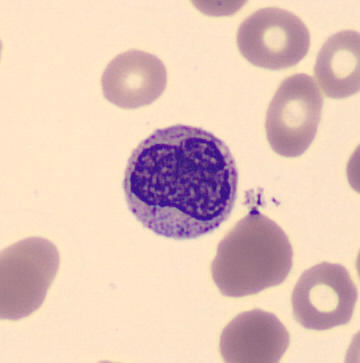 Specimen: peripheral blood smear.
Cell: metamyelocyte.
Lineage: myeloid.